Pappenheim-stained. Bone marrow aspirate smear
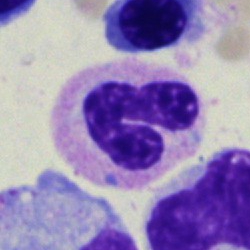
Classification — band neutrophil.